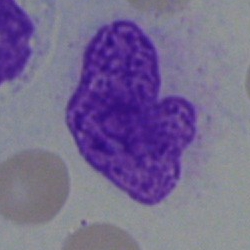

Morphological class: monocyte.